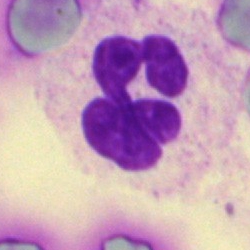

Specimen: bone marrow smear.
Morphological class: neutrophil (segmented).
Lineage: myeloid.